Bone marrow aspirate smear:
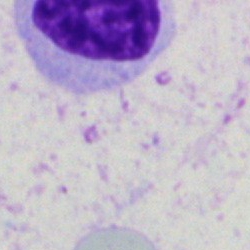

Q: What is shown here?
A: This is an artefact.